Bone marrow smear:
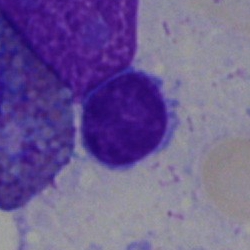This is a lymphocyte.